Bone marrow aspirate smear · May-Grünwald-Giemsa/Pappenheim stain
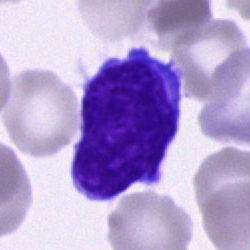

Cell type = lymphocyte.